Peripheral blood smear
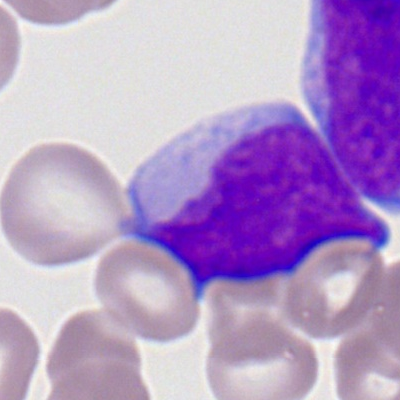Impression — myeloblast.